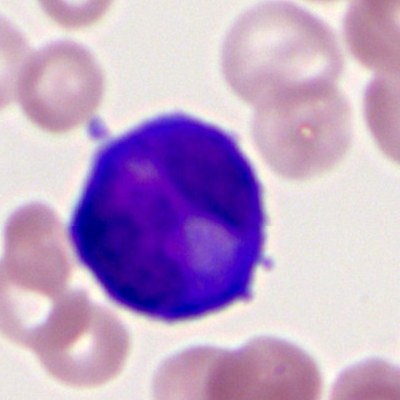 Morphology → promyelocyte (bilobed).